Bone marrow aspirate smear; image size 250×250.
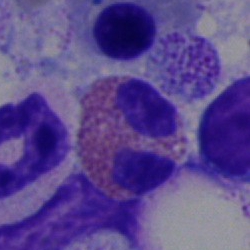 Morphology consistent with an eosinophilic granulocyte.